Single-cell crop · bone marrow smear — 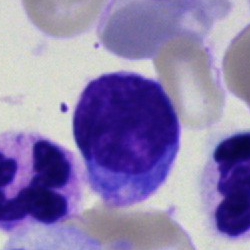 Specimen: bone marrow smear.
Classification: nucleated red blood cell.